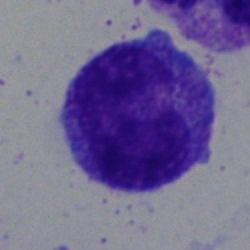
Cell type = promyelocyte.